250 by 250 pixels. Bone marrow smear:
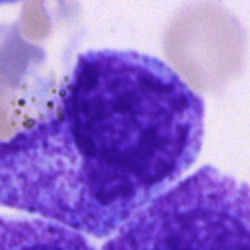 Specimen: bone marrow aspirate smear.
Morphological class: progranulocyte.
Lineage: myeloid.